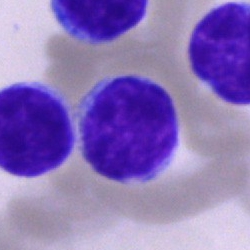
Morphology — lymphocyte.